Bone marrow smear
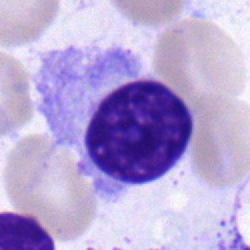 The cell is plasma cell.